Bone marrow smear: 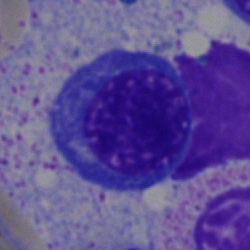
Showing a nucleated red cell.